Peripheral blood film — 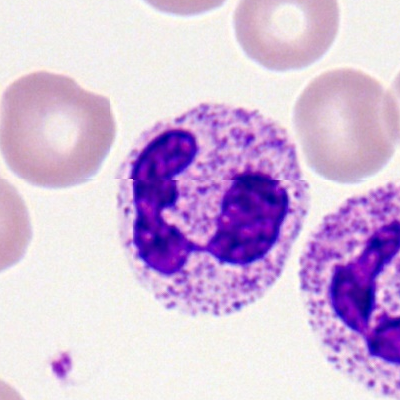
Q: Identify the cell.
A: It is a neutrophil (segmented).